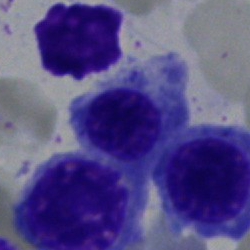Cell = erythroblast.